Peripheral blood film.
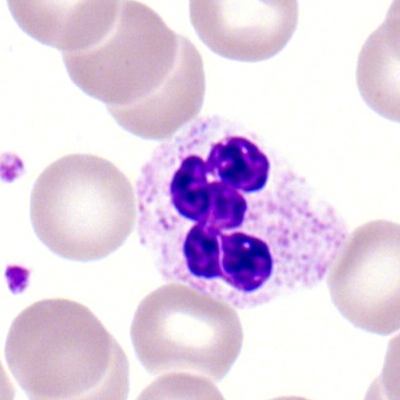 Classification — segmented neutrophil.